Pappenheim-stained · field centered on one cell · bone marrow aspirate smear: 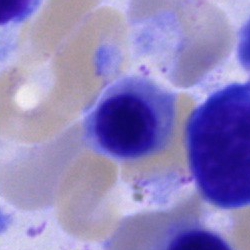
Specimen: bone marrow aspirate smear.
Cell type: erythroblast.
Lineage: erythroid.